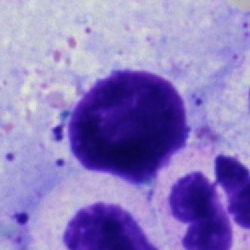

Specimen: bone marrow smear.
Classification: artefact.